Bone marrow aspirate smear: 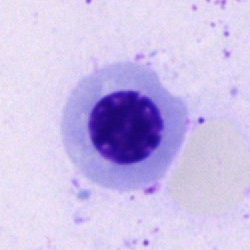 Morphology consistent with a nucleated red cell.